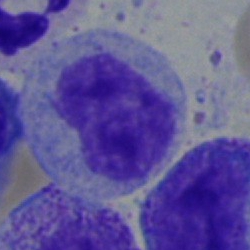

Bone marrow smear showing a myelocyte.